Bone marrow smear · field centered on one cell · image size 250×250
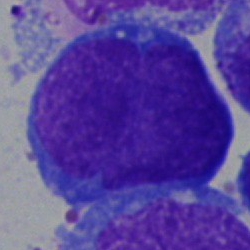

The cell is blast.